Field centered on one cell · May-Grünwald-Giemsa stain · bone marrow aspirate smear — 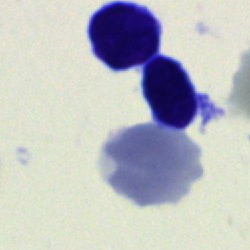 The cell shown is a lymphocyte.